Bone marrow smear.
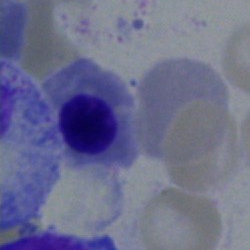
Nucleated red cell.